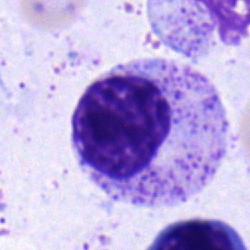{"cell_type": "myelocyte", "lineage": "myeloid"}